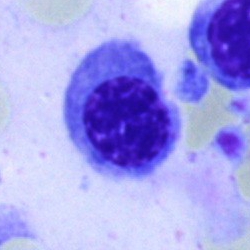 Morphology consistent with a nucleated red blood cell.